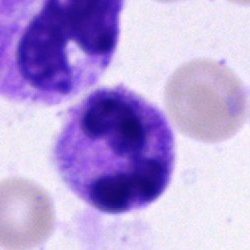
Q: What type of cell is this?
A: This is a polymorphonuclear neutrophil.